Bone marrow smear; 40× oil immersion
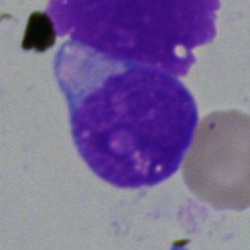

{"cell_type": "blast cell"}